Bone marrow smear · cell of interest centered in the field:
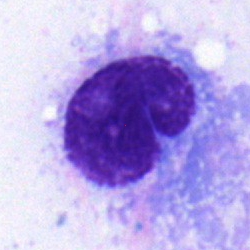

Q: What is the morphological classification of this cell?
A: A plasma cell.